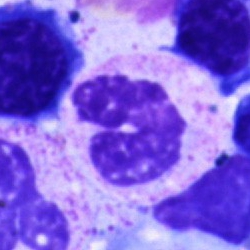 Cell type — polymorphonuclear neutrophil.